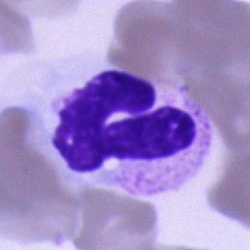

Cell type = band-form neutrophil.